Bone marrow aspirate smear: 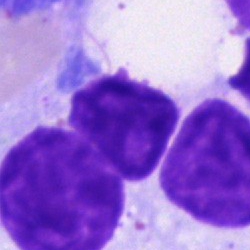Specimen: bone marrow aspirate smear.
Cell: artefact.